Bone marrow smear — 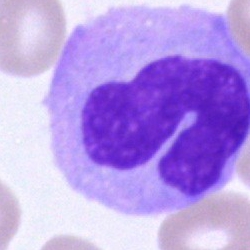

Showing a monocyte.